400 by 400 pixels. 100× objective, oil immersion. Peripheral blood film:
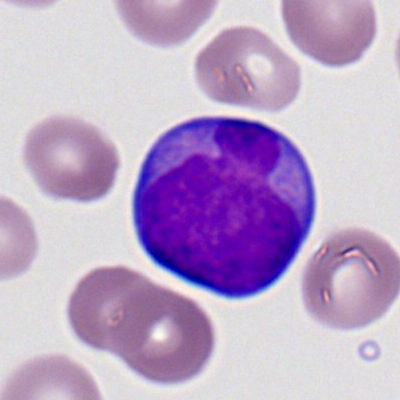 Myeloblast.